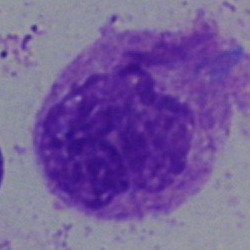{"cell_type": "promyelocyte"}